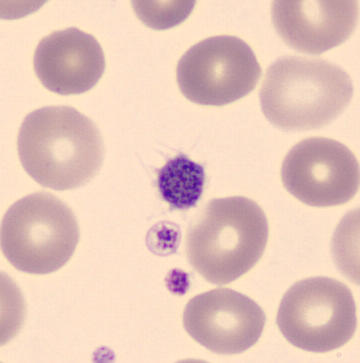Q: What is shown here?
A: It is a thrombocyte. Preparation: Peripheral blood smear. MGG stain.